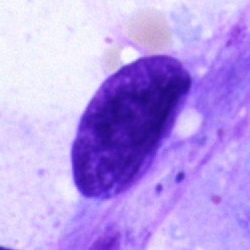

Bone marrow smear showing an artifact.